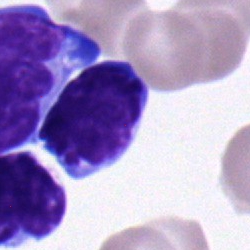Q: Which cell type is shown here?
A: Lymphocyte.